Peripheral blood film; single-cell crop
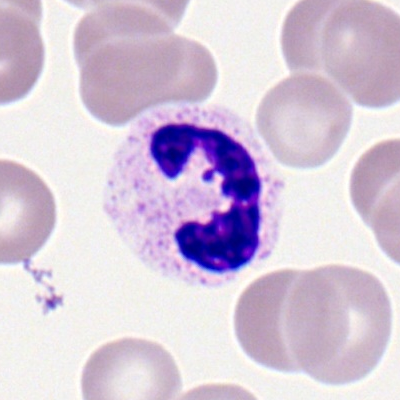 Morphological class: polymorphonuclear neutrophil.